Bone marrow aspirate smear · 40× objective, oil immersion — 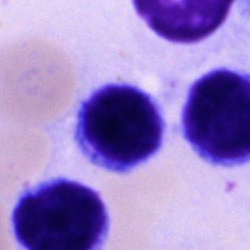
Cell at the center identified as a lymphocyte.